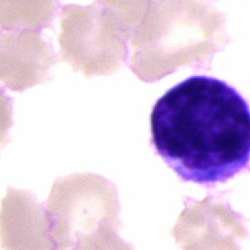
Cell at the center identified as a lymphocyte.